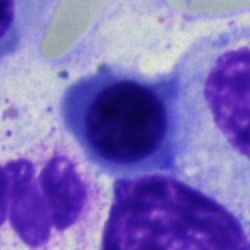Specimen: bone marrow aspirate smear.
Cell: erythroblast.
Lineage: erythroid.